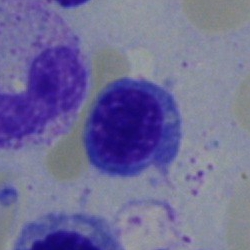 Q: Identify the cell.
A: Nucleated red cell.